Romanowsky-type stain · peripheral blood smear.
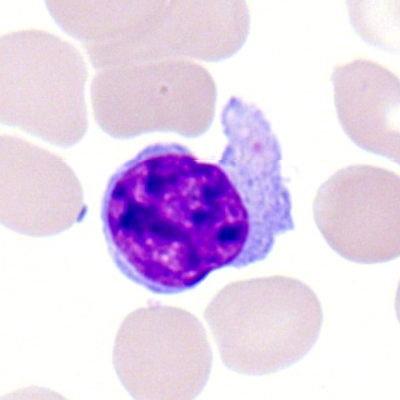 This is a lymphocyte.